Bone marrow aspirate smear. 250×250 px. Single-cell crop — 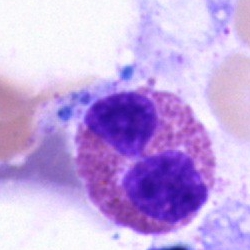
Eosinophil.